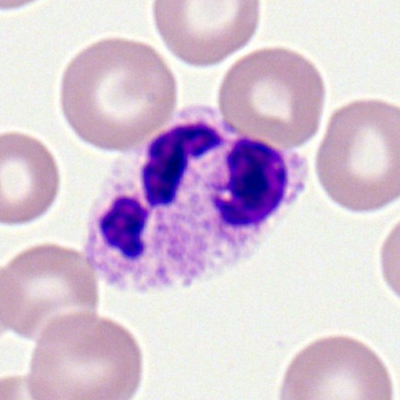 Q: What cell is this?
A: It is a segmented neutrophil.